Bone marrow smear.
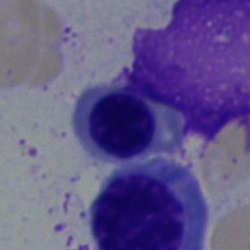
Morphology consistent with a nucleated red blood cell.